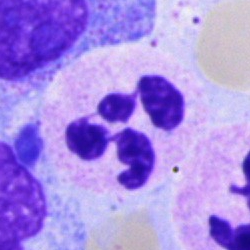
Cell at the center identified as a segmented neutrophil.